40× oil immersion. Bone marrow aspirate smear — 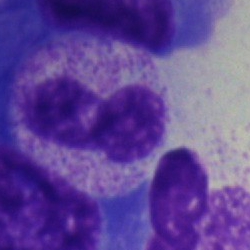Showing a segmented neutrophil.